Bone marrow smear: 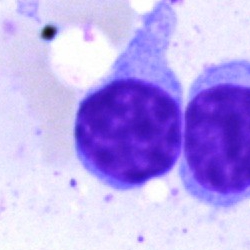

Morphology → lymphocyte.